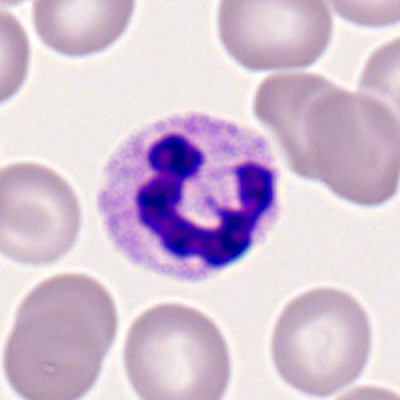
Classification = neutrophil (segmented).